Peripheral blood film:
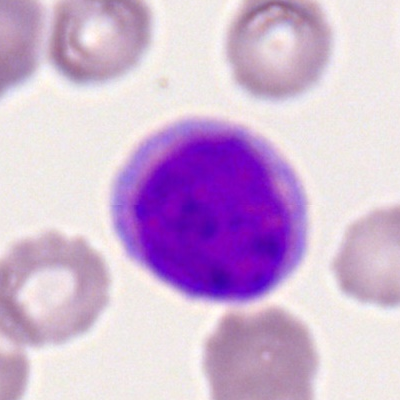 Cell type — monocyte.